Bone marrow aspirate smear. MGG-stained:
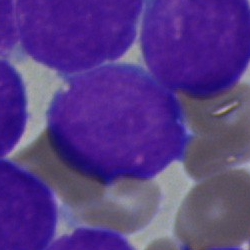
This is a blast cell.